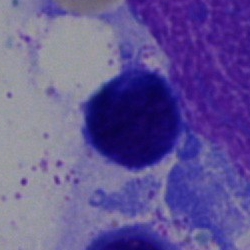 Single-cell crop from a bone marrow smear: lymphocyte.